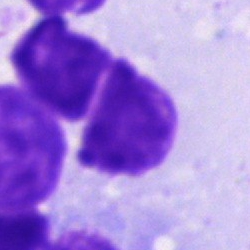Cell — artefact.